Image size 250×250. Bone marrow aspirate smear. Cell of interest centered in the field — 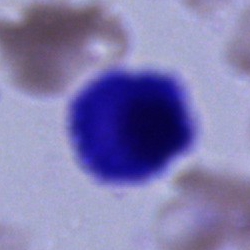
The cell is artefact.